May-Grünwald-Giemsa stain; bone marrow smear
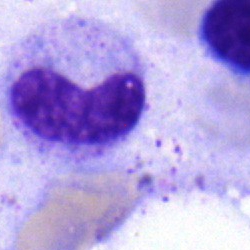 The morphological class is stab cell.